Bone marrow aspirate smear; 40× oil immersion:
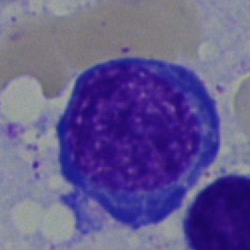 Cell type — erythroblast.